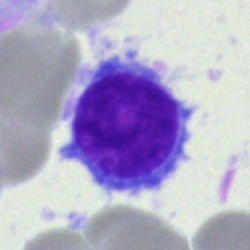Specimen: bone marrow smear.
Cell: lymphocyte.
Lineage: lymphoid.